Bone marrow aspirate smear:
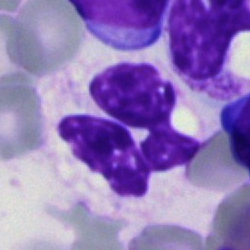The cell is polymorphonuclear neutrophil.